Bone marrow aspirate smear.
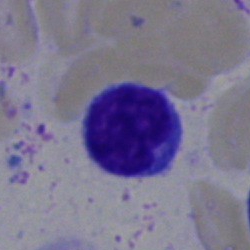Q: What cell is this?
A: A lymphocyte.